Bone marrow aspirate smear; Pappenheim-stained; field centered on one cell.
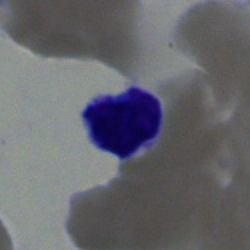The cell shown is a lymphocyte.